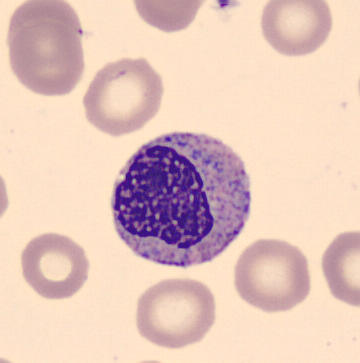{"cell_type": "myelocyte"}
Acquisition: Peripheral blood film. Single-cell crop. CellaVision DM96.